Bone marrow smear. Single-cell crop.
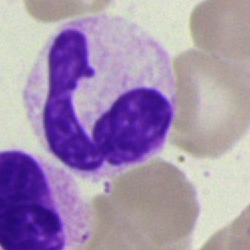
Specimen: bone marrow aspirate smear.
Cell: neutrophil (segmented).
Lineage: myeloid.